Bone marrow aspirate smear — 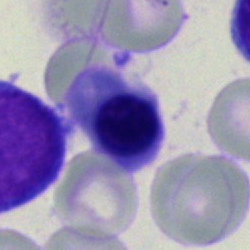

Specimen: bone marrow smear.
Cell type: erythroblast.
Lineage: erythroid.